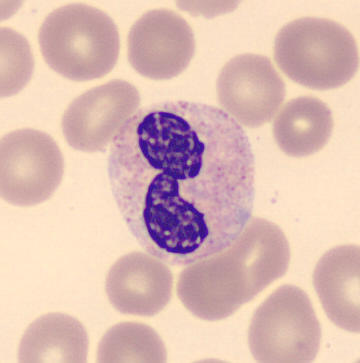

Morphological class: polymorphonuclear neutrophil. Peripheral blood smear · 360 by 363 pixels.